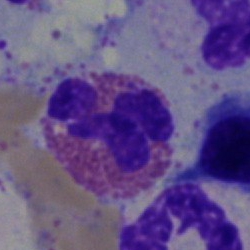 Morphology — eosinophil.